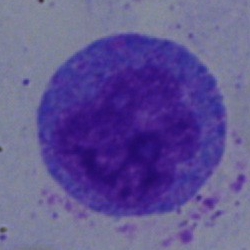Cell at the center identified as a promyelocyte.